Bone marrow aspirate smear
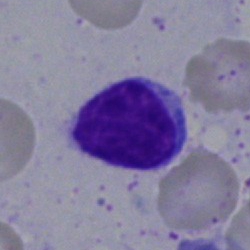 The cell type is lymphocyte.